Bone marrow aspirate smear · 250 by 250 pixels
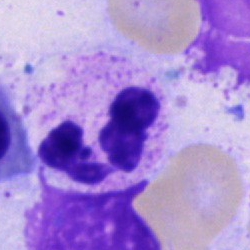

Cell = neutrophil (segmented).